Bone marrow aspirate smear; brightfield microscopy, 40× oil immersion:
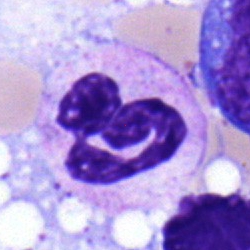Neutrophil (segmented).